Bone marrow smear: 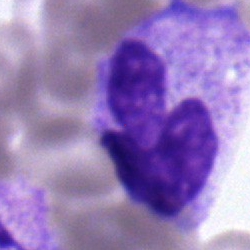

Q: What type of cell is this?
A: A band-form neutrophil.